Bone marrow aspirate smear
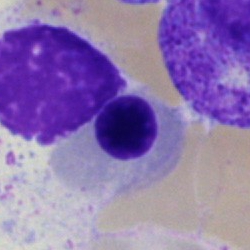The cell type is nucleated red cell.